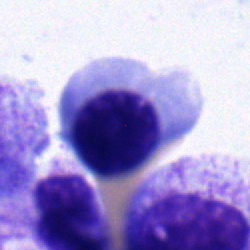

{"cell_type": "normoblast"}